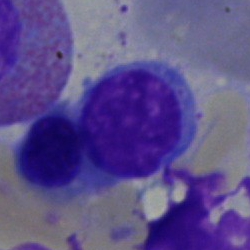

Specimen: bone marrow aspirate smear.
Cell type: lymphocyte.